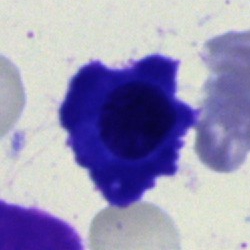

The cell shown is a plasmacyte.